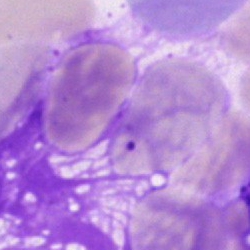 The cell type is artifact.